Bone marrow aspirate smear:
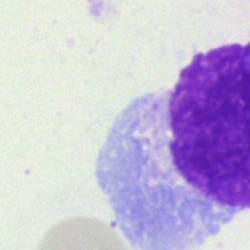
Cell at the center identified as an artifact.